Peripheral blood smear — 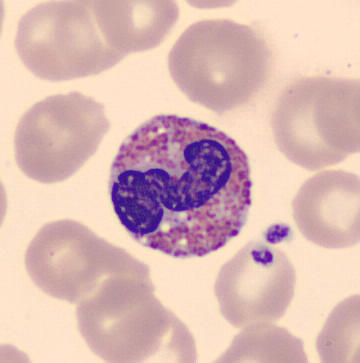

Identified as an eosinophilic granulocyte.